Bone marrow smear; cropped around one cell.
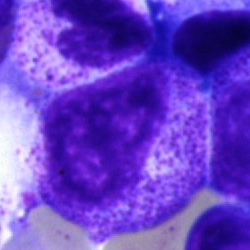
Impression → myelocyte.